Bone marrow smear
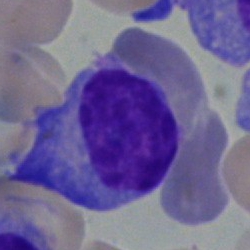 Morphology consistent with a plasmacyte.